Bone marrow aspirate smear; 250×250 px: 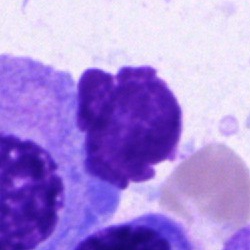
Q: What is shown here?
A: This is an artifact.